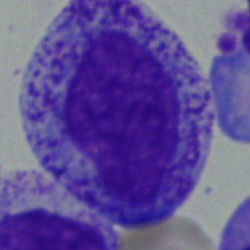

Morphology → myelocyte.